Bone marrow aspirate smear. Brightfield microscopy, 40× oil immersion — 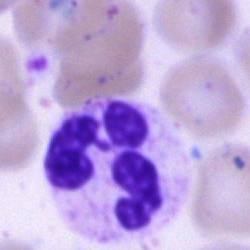Neutrophil (segmented).